Bone marrow aspirate smear. 250 by 250 pixels — 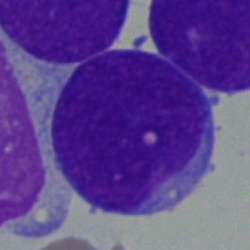
Showing a blast.